Bone marrow aspirate smear · image size 250×250 · 40× oil immersion.
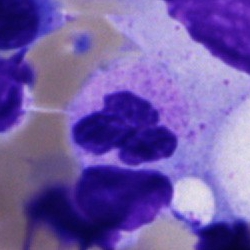 The morphological class is polymorphonuclear neutrophil.